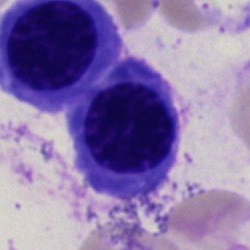

Cell type = nucleated red cell.